Romanowsky-type stain. 400×400. Peripheral blood smear
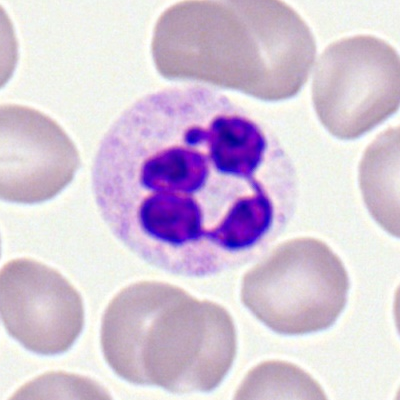 Classification: polymorphonuclear neutrophil.